Bone marrow smear · 40× objective, oil immersion · image size 250×250.
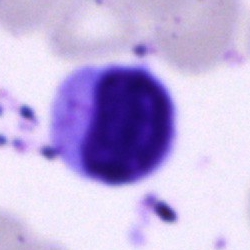

Cell: unidentifiable cell.